Image size 400×400 · peripheral blood film · field centered on one cell.
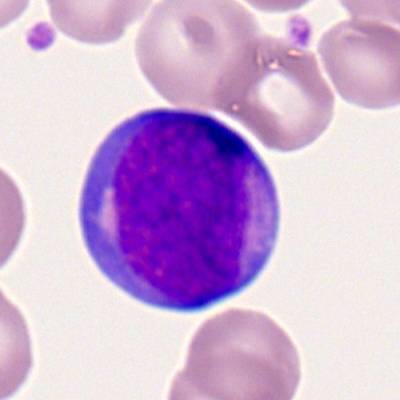
Myeloid blast.